40× objective, oil immersion; bone marrow smear:
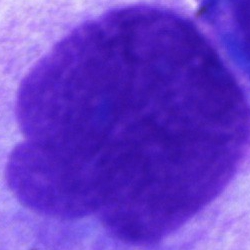 An artefact.